Bone marrow smear:
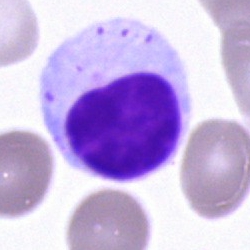 Cell — lymphocyte.